250×250 px. Bone marrow aspirate smear — 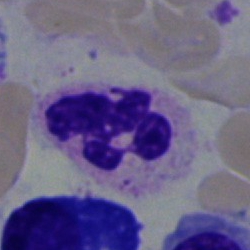

The morphological class is segmented neutrophil.